Bone marrow smear:
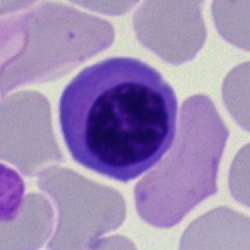
This is a nucleated red cell.